Bone marrow aspirate smear; brightfield, 40× oil-immersion objective — 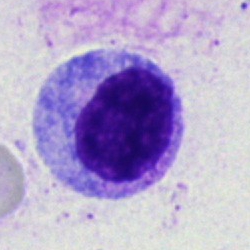 {"cell_type": "myelocyte", "lineage": "myeloid"}